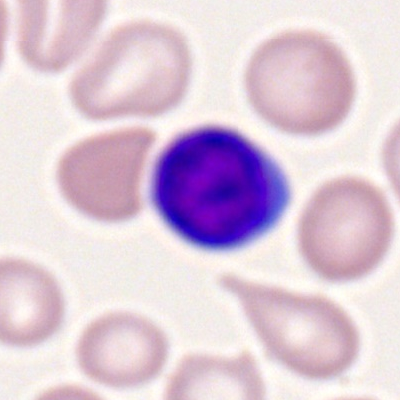This is a typical lymphocyte.